Bone marrow aspirate smear · 250 by 250 pixels:
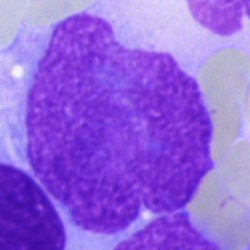Cell at the center identified as an artefact.